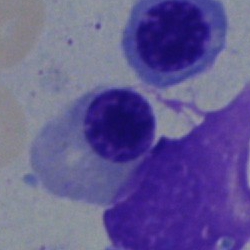

Specimen: bone marrow smear.
Cell type: normoblast.